Cell of interest centered in the field; 40× oil immersion; bone marrow smear:
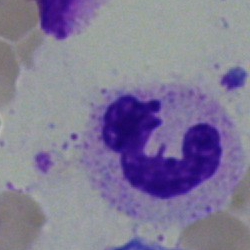
Cell at the center identified as a neutrophil (segmented).